Single-cell crop. Bone marrow aspirate smear: 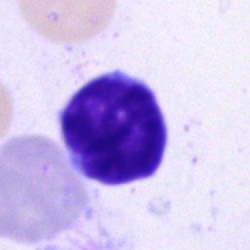
Specimen: bone marrow aspirate smear.
Classification: lymphocyte.